Bone marrow smear:
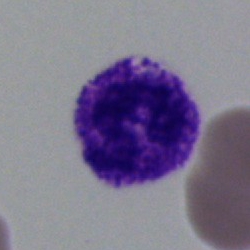

Q: What type of cell is this?
A: This is a polymorphonuclear neutrophil.